Bone marrow smear:
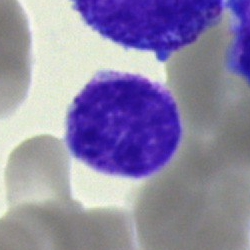

Specimen: bone marrow aspirate smear.
Classification: neutrophil (band).
Lineage: myeloid.